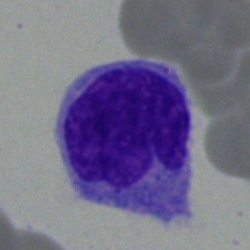
A monocyte.